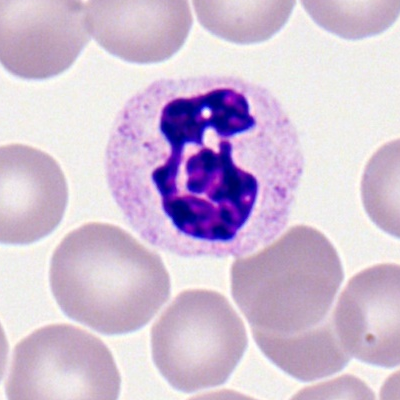Q: What is shown here?
A: Neutrophil (segmented).